Bone marrow smear · field centered on one cell.
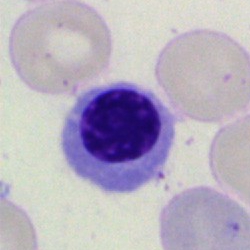
The cell type is normoblast.